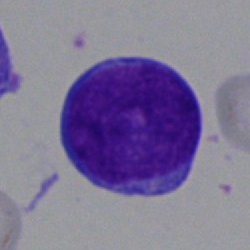 {"cell_type": "blast cell"}